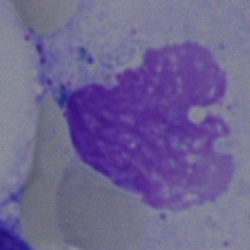 Cell type: artefact.